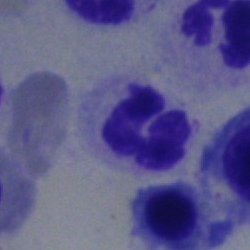
Morphology consistent with a segmented neutrophil.